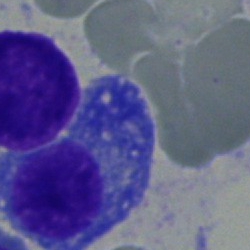

The cell shown is a plasmacyte.